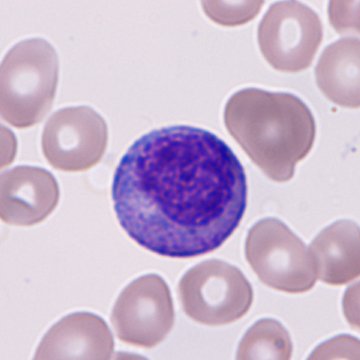
Cell type: immature granulocyte.
Peripheral blood film.